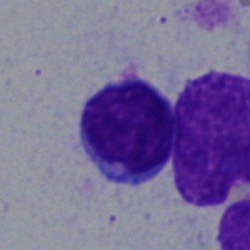

Bone marrow aspirate smear, cell at the center — lymphocyte.